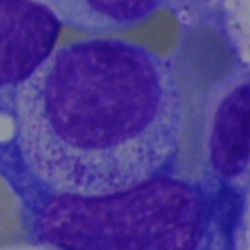This is a myelocyte.